Bone marrow aspirate smear · 40× oil immersion
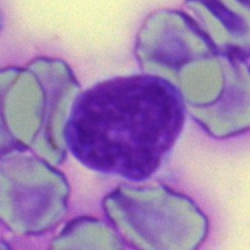Morphology → artifact.